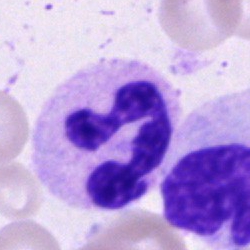
A polymorphonuclear neutrophil.